Peripheral blood film: 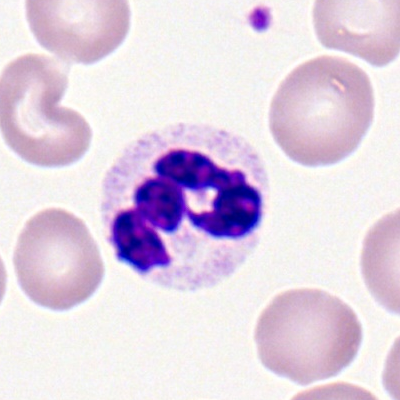 The cell type is polymorphonuclear neutrophil.